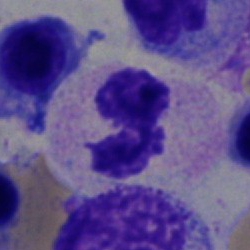Single-cell crop from a bone marrow smear: segmented neutrophil.